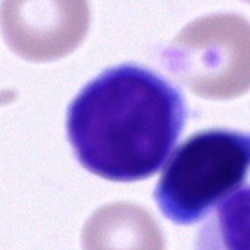Morphology — lymphocyte.